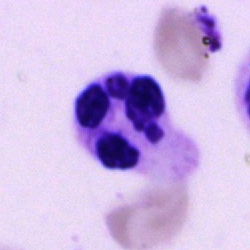{"cell_type": "neutrophil (segmented)"}